Peripheral blood smear:
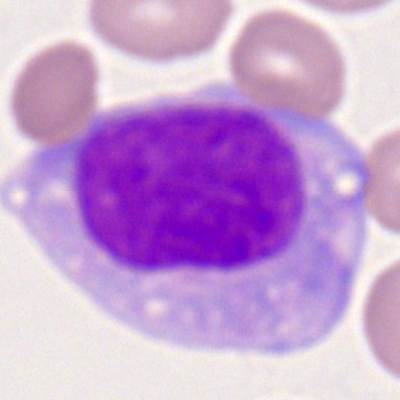The cell shown is a monoblast.